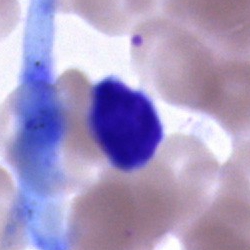
Single-cell crop from a bone marrow smear: unidentifiable cell.